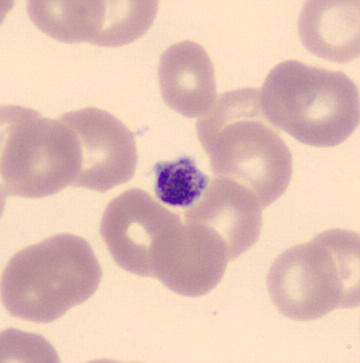{"cell_type": "platelet"}